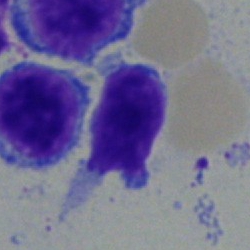Morphology — lymphocyte.